Bone marrow smear.
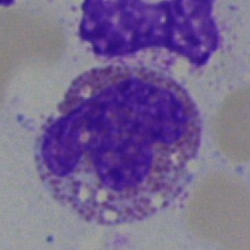Impression → eosinophilic granulocyte.